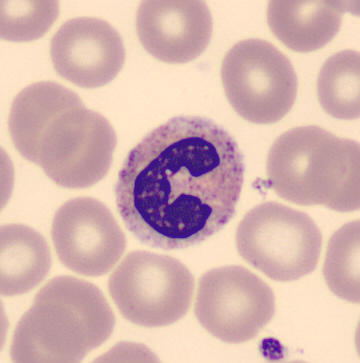 The cell shown is a neutrophil (band). Image: Peripheral blood smear.